Peripheral blood film: 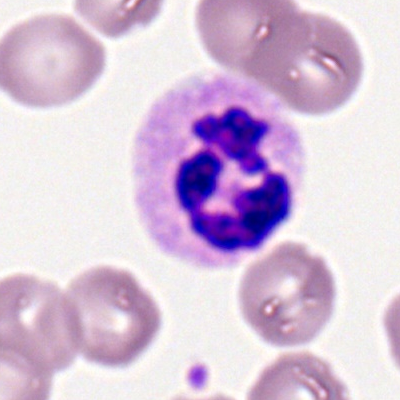

Morphology consistent with a polymorphonuclear neutrophil.